Bone marrow smear; 250×250 px:
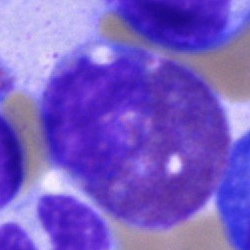 The classification is eosinophil.